Bone marrow aspirate smear · cropped around one cell.
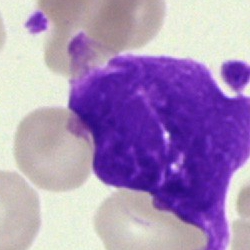

Cell = artifact.